Bone marrow aspirate smear.
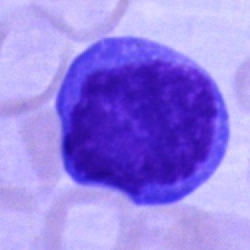

Classification = blast cell.